Bone marrow smear · cropped around one cell.
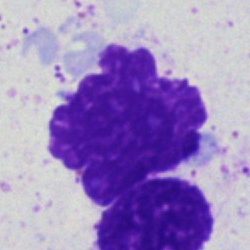 Specimen: bone marrow smear.
Cell: artefact.